Peripheral blood film
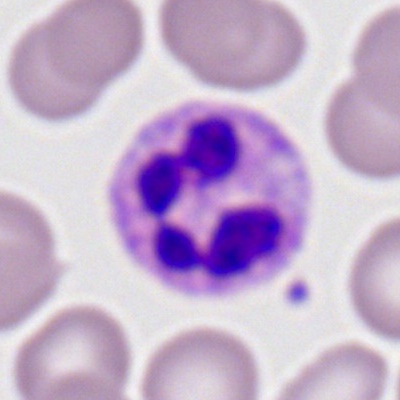 Impression → segmented neutrophil.